Bone marrow smear:
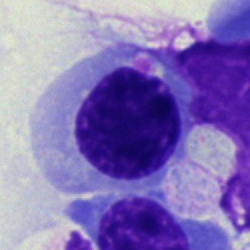

A nucleated red blood cell.